Bone marrow smear — 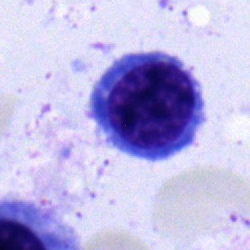Cell type: erythroblast.